40× objective, oil immersion. Bone marrow smear: 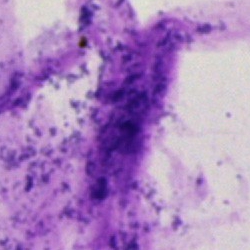 Morphology → artefact.